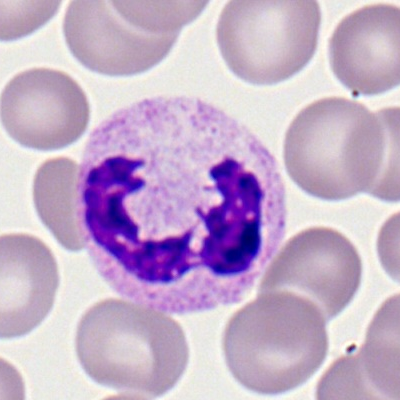

Q: Which cell type is shown here?
A: Segmented neutrophil.